MGG-stained. Image size 250×250. Bone marrow aspirate smear:
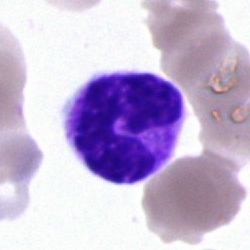

A polymorphonuclear neutrophil.